Bone marrow aspirate smear · brightfield, 40× oil-immersion objective.
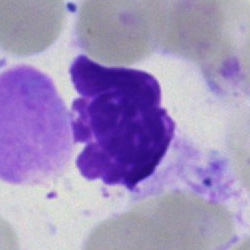An artefact.